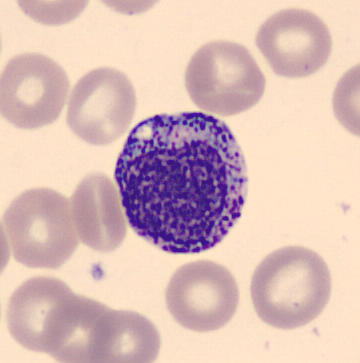 Cell type = myelocyte.